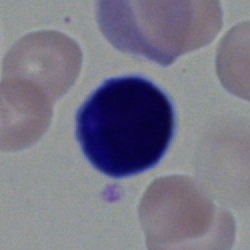Specimen: bone marrow smear.
Classification: lymphocyte.
Lineage: lymphoid.